Bone marrow aspirate smear; image size 250×250:
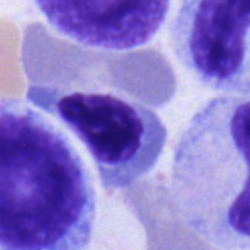This is a normoblast.